40× oil immersion. Bone marrow smear — 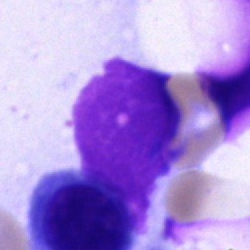Q: What is shown here?
A: Artifact.